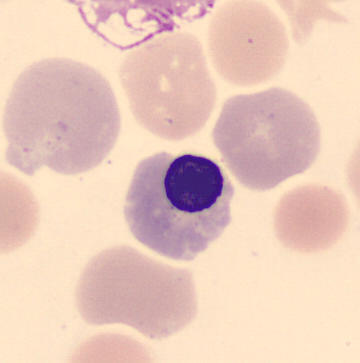 Peripheral blood film.

The morphological class is normoblast.